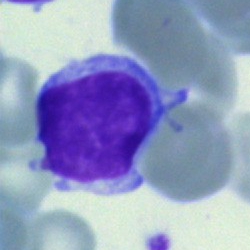
Q: Which cell type is shown here?
A: This is a lymphocyte.